Cell of interest centered in the field; peripheral blood film; Romanowsky-stained.
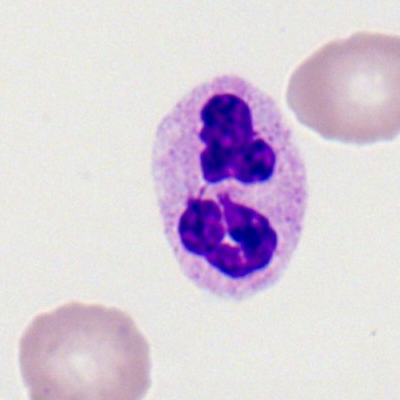
This is a neutrophil (segmented).